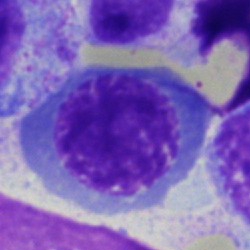Specimen: bone marrow smear.
Morphological class: nucleated red blood cell.
Lineage: erythroid.